MGG-stained; bone marrow aspirate smear; field centered on one cell
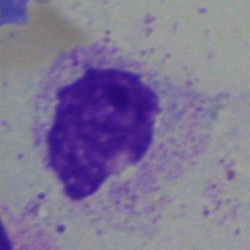

An artifact.